Cell of interest centered in the field · bone marrow smear — 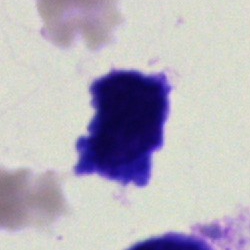 {"cell_type": "artefact"}